Bone marrow smear — 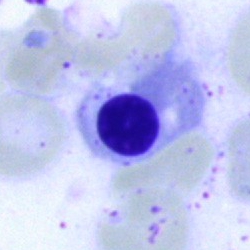 Morphology — nucleated red blood cell.